Bone marrow smear. Cropped around one cell
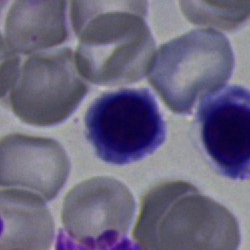
Morphology → nucleated red cell.